40× oil immersion; bone marrow smear.
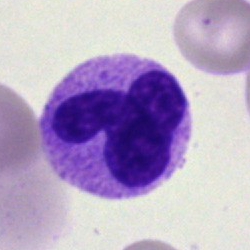

Specimen: bone marrow smear.
Cell: neutrophil (segmented).
Lineage: myeloid.